Peripheral blood smear; 400×400 px — 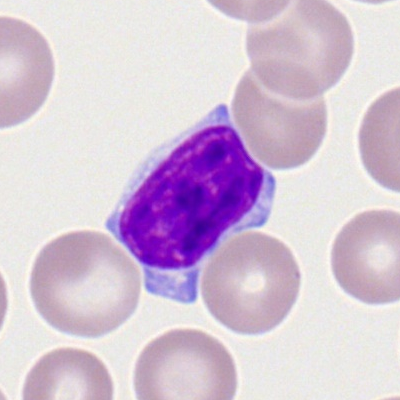Q: What is shown here?
A: Typical lymphocyte.